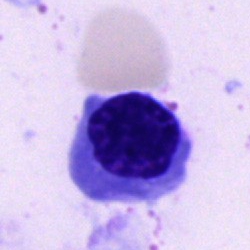
Cell: normoblast.